Single-cell crop. 100× objective, oil immersion. Peripheral blood smear
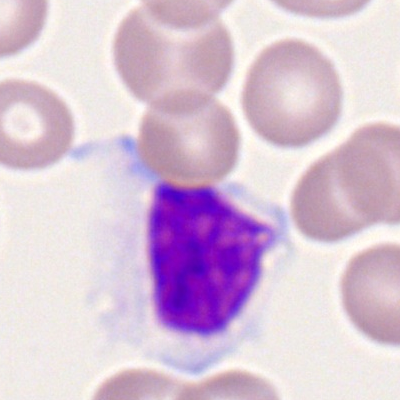

Cell type — lymphocyte.